Bone marrow aspirate smear.
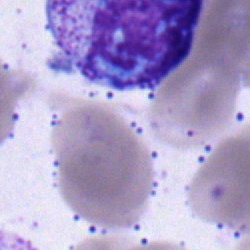Specimen: bone marrow smear.
Cell type: myelocyte.
Lineage: myeloid.